Bone marrow smear · 250×250 · single-cell crop:
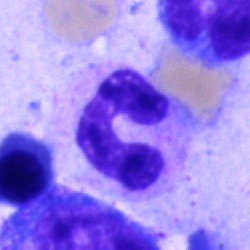

The cell shown is a segmented neutrophil.